Cropped around one cell · bone marrow aspirate smear.
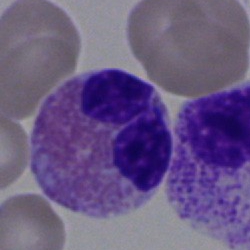 The classification is eosinophilic granulocyte.